Cell of interest centered in the field; bone marrow aspirate smear; 250×250 px — 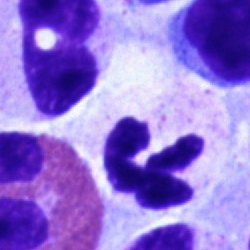 The cell shown is a segmented neutrophil.